Bone marrow smear · field centered on one cell: 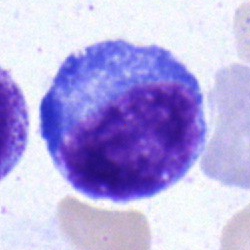 Morphological class = plasma cell.